Peripheral blood smear.
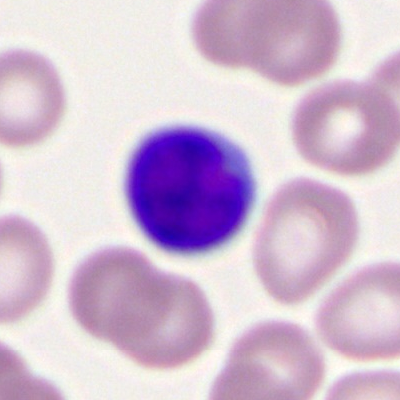
Specimen: peripheral blood film.
Morphological class: typical lymphocyte.
Lineage: lymphoid.